250×250; cropped around one cell; bone marrow aspirate smear.
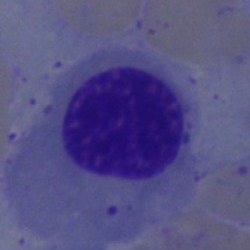
Impression — erythroblast.